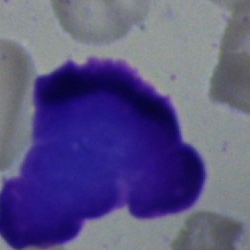Classification — plasmacyte.